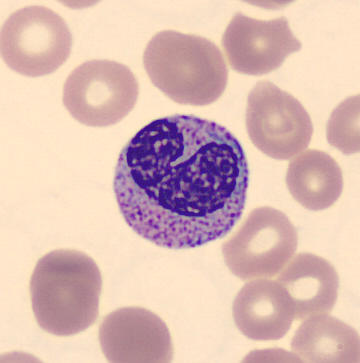 Morphology → metamyelocyte.